Bone marrow smear · Pappenheim-stained.
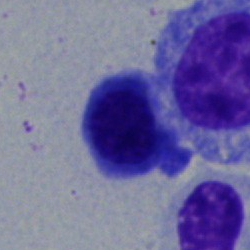
This is a nucleated red cell.